Bone marrow aspirate smear. 250×250: 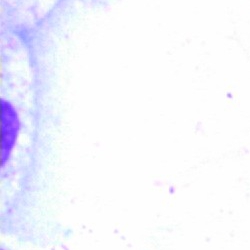
Impression — artifact.